Bone marrow aspirate smear: 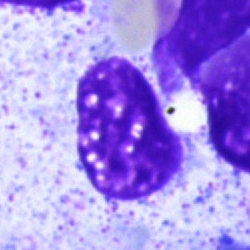

Classification = artefact.